Bone marrow smear · image size 250×250.
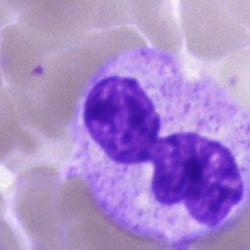
Q: What cell is this?
A: Polymorphonuclear neutrophil.